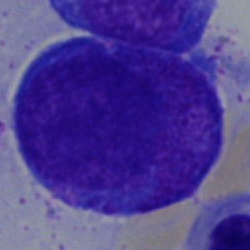

Cell type — promyelocyte.